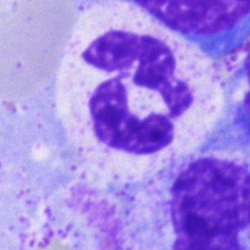 Morphology — polymorphonuclear neutrophil.